Bone marrow aspirate smear; brightfield microscopy, 40× oil immersion
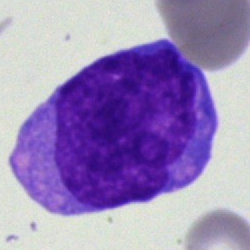 Cell type — blast.